Bone marrow smear: 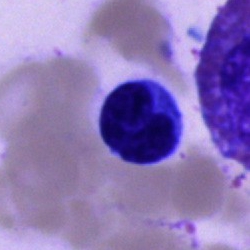Plasma cell.